Brightfield, 40× oil-immersion objective · bone marrow smear — 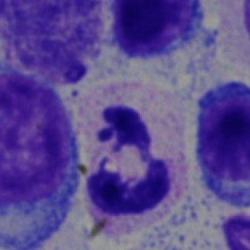Q: What cell is this?
A: It is a neutrophil (segmented).